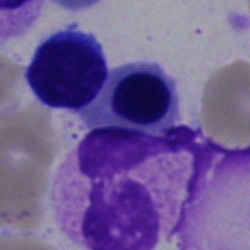Cell type: erythroblast.